Bone marrow aspirate smear — 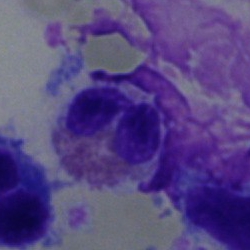 The cell shown is an eosinophilic granulocyte.